Bone marrow aspirate smear
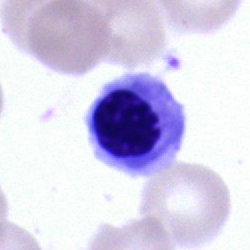
Nucleated red cell.